May-Grünwald-Giemsa stain. Bone marrow smear: 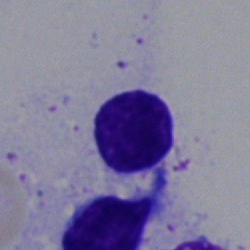
Cell type = lymphocyte.